Bone marrow smear
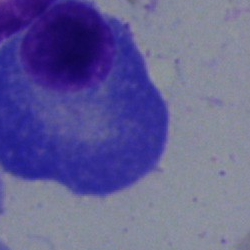
A plasmacyte.